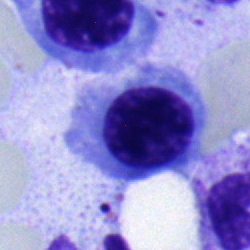

Q: Identify the cell.
A: This is a nucleated red blood cell.